Bone marrow aspirate smear; 250×250 px.
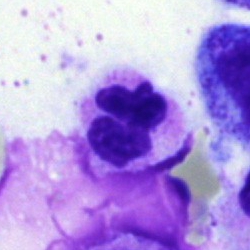

Cell = segmented neutrophil.